Cell of interest centered in the field · image size 250×250 · bone marrow aspirate smear
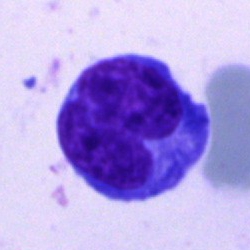
Cell at the center identified as a blast.